Bone marrow aspirate smear
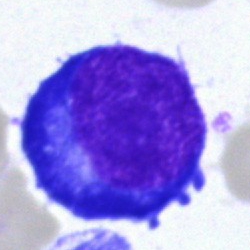

Cell at the center identified as a normoblast.